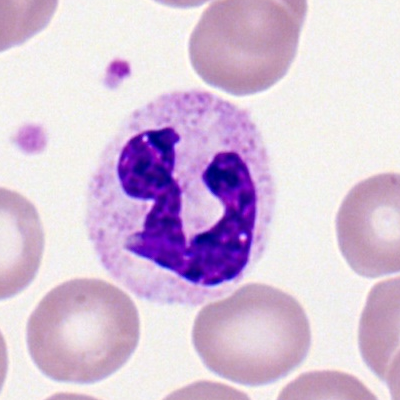
Impression — segmented neutrophil.